MGG-stained; bone marrow aspirate smear; 250×250 px — 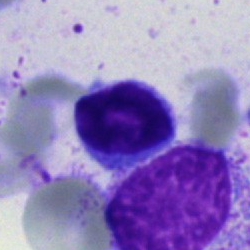 Cell — lymphocyte.